Bone marrow aspirate smear; cell of interest centered in the field:
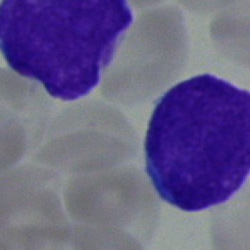Morphological class = blast.